Image size 250×250 · May-Grünwald-Giemsa stain · bone marrow aspirate smear
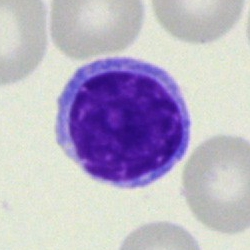
Specimen: bone marrow aspirate smear.
Cell: lymphocyte.
Lineage: lymphoid.